Bone marrow aspirate smear
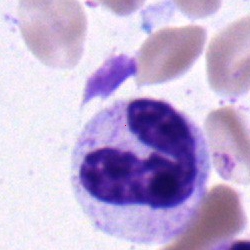Morphology consistent with a neutrophil (segmented).